Bone marrow aspirate smear
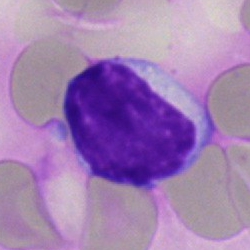
Morphology — lymphocyte.